Bone marrow smear:
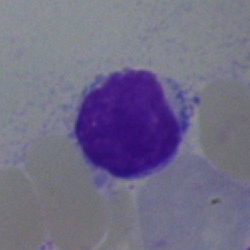

Impression → lymphocyte.